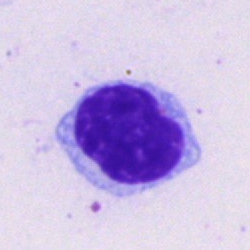 Bone marrow aspirate smear, cell at the center — lymphocyte.